250×250; brightfield, 40× oil-immersion objective; bone marrow aspirate smear:
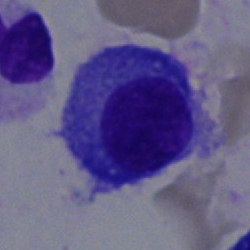

Impression → plasmacyte.